Field centered on one cell · MGG-stained · bone marrow aspirate smear: 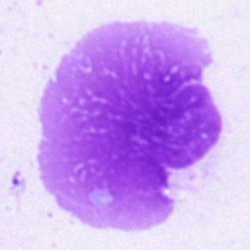 The classification is artifact.